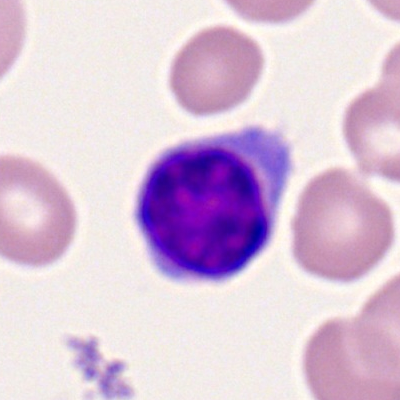 Specimen: peripheral blood smear.
Cell: lymphocyte.
Lineage: lymphoid.